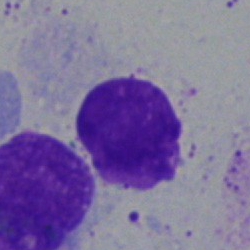 Specimen: bone marrow aspirate smear.
Cell: artefact.